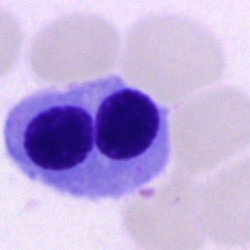Cell type = nucleated red blood cell.